Field centered on one cell · bone marrow smear.
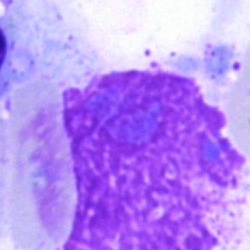 Impression → artefact.